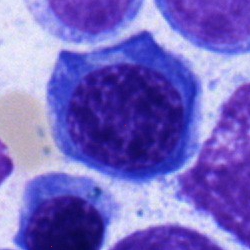
Morphology consistent with a nucleated red blood cell.